Romanowsky stain. Peripheral blood film:
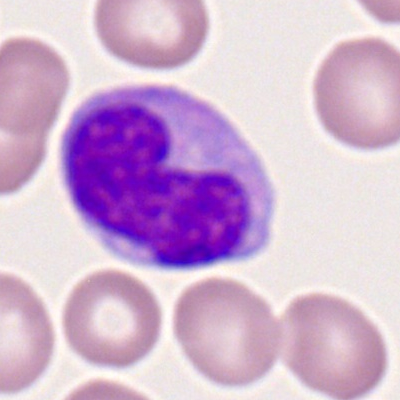 The morphological class is monocyte.